Bone marrow smear; cell of interest centered in the field.
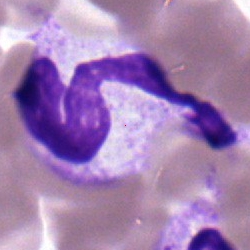 Morphology — neutrophil (segmented).